May-Grünwald-Giemsa/Pappenheim stain · bone marrow aspirate smear.
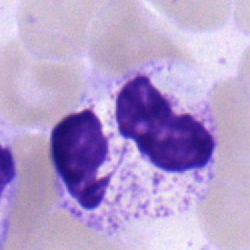 The classification is polymorphonuclear neutrophil.